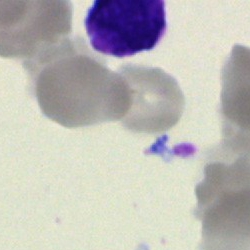This is a lymphocyte.